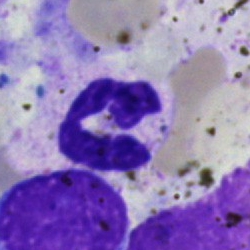

Cell: polymorphonuclear neutrophil.